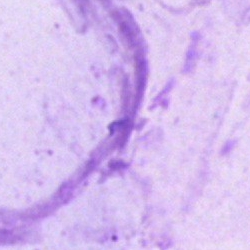
Specimen: bone marrow smear.
Cell: artifact.